Bone marrow aspirate smear — 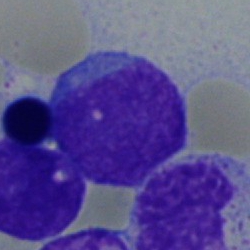Morphology consistent with a blast.